Peripheral blood smear — 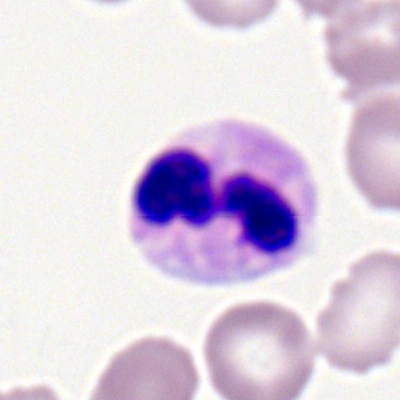

Impression — polymorphonuclear neutrophil.